Field centered on one cell. Bone marrow aspirate smear.
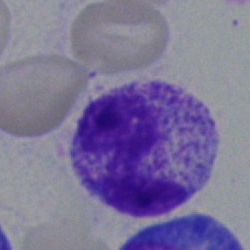

Impression → neutrophil (segmented).